Bone marrow smear: 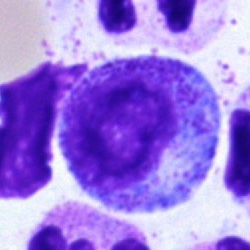Classification = progranulocyte.